100× objective, oil immersion; peripheral blood film; Romanowsky-type stain: 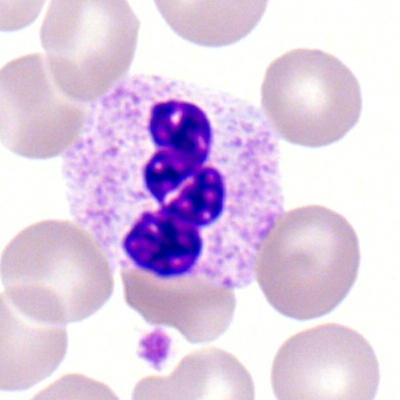

Cell type: polymorphonuclear neutrophil.